Bone marrow aspirate smear · Pappenheim-stained
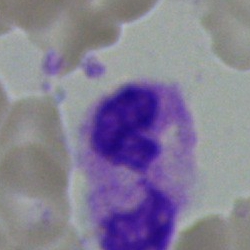
The cell shown is a neutrophil (segmented).